Bone marrow smear.
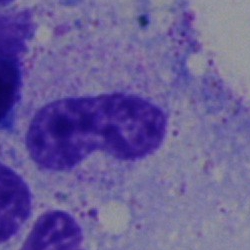

Cell type — band neutrophil.